Bone marrow aspirate smear:
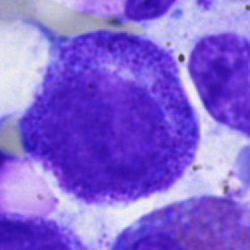

Classification = promyelocyte.